Bone marrow smear:
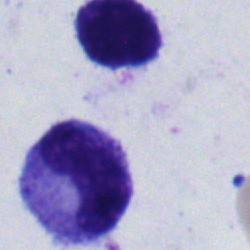

A lymphocyte.